Brightfield, 40× oil-immersion objective. Bone marrow smear. Cropped around one cell
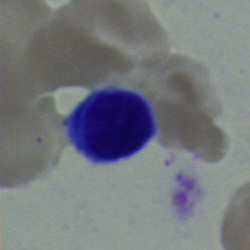

Q: Identify the cell.
A: A lymphocyte.